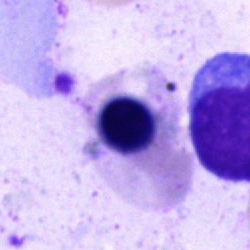 A nucleated red blood cell on a bone marrow smear.